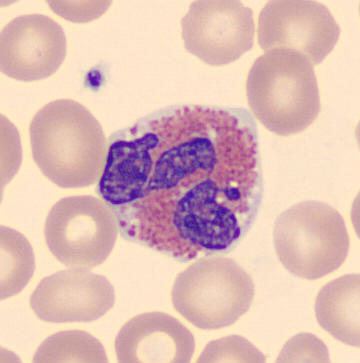
The cell shown is an eosinophil.
Acquisition: Peripheral blood smear · May-Grünwald-Giemsa-stained.